Bone marrow smear
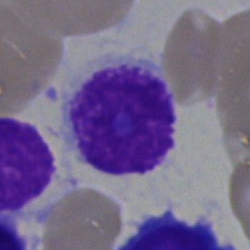Specimen: bone marrow smear.
Classification: artefact.